Bone marrow smear. Cell of interest centered in the field:
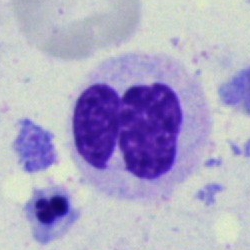Cell at the center identified as a neutrophil (segmented).